Bone marrow aspirate smear · May-Grünwald-Giemsa/Pappenheim stain
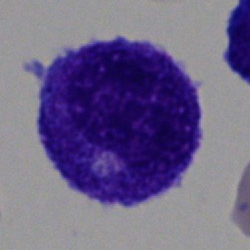

The cell shown is a promyelocyte.